Cell of interest centered in the field. May-Grünwald-Giemsa stain. Bone marrow smear — 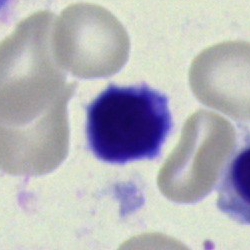 The cell shown is a lymphocyte.